Brightfield, 40× oil-immersion objective; bone marrow aspirate smear: 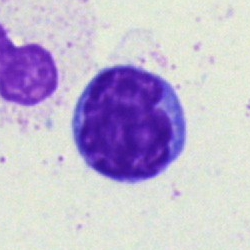

Q: Which cell type is shown here?
A: Lymphocyte.